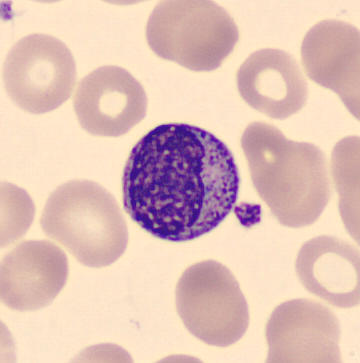

Cell type: myelocyte.